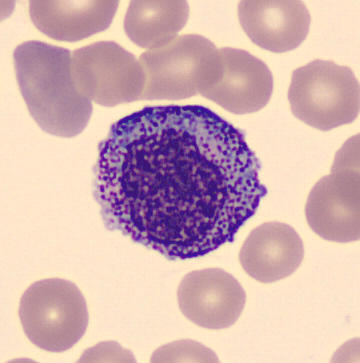

Specimen: peripheral blood film.
Cell: myelocyte.
Lineage: myeloid.